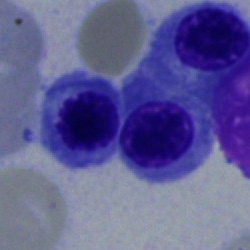
Q: What type of cell is this?
A: It is an erythroblast.